Peripheral blood smear; brightfield, 100× oil-immersion objective — 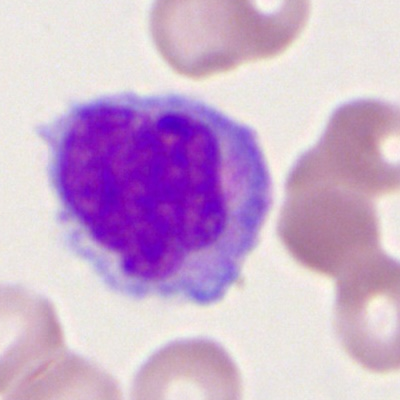
Morphology consistent with a monocyte.